Bone marrow smear — 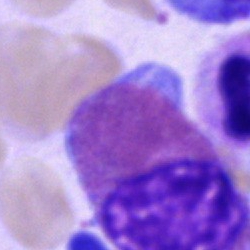

The cell type is eosinophil.